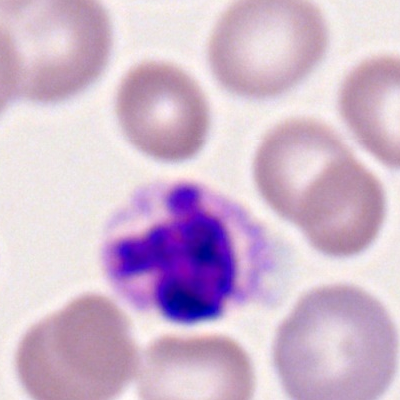

Impression → segmented neutrophil.